Bone marrow smear. 250×250 px: 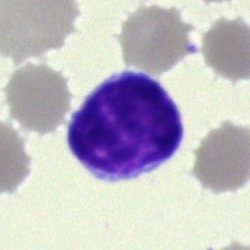

Morphology consistent with a lymphocyte.